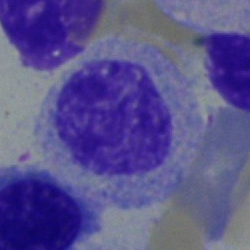

Q: What cell is this?
A: Myelocyte.